Romanowsky-type stain. Peripheral blood smear: 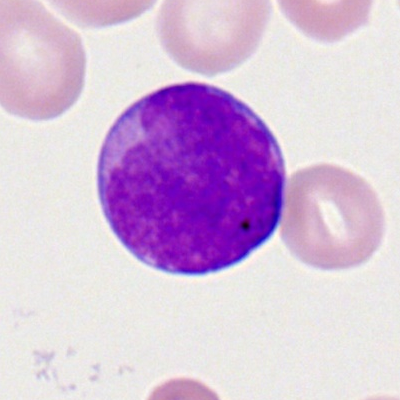Q: Which cell type is shown here?
A: It is a myeloblast.